Bone marrow smear; brightfield, 40× oil-immersion objective; May-Grünwald-Giemsa/Pappenheim stain
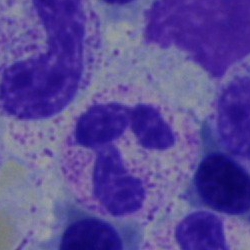 The cell shown is a segmented neutrophil.